Bone marrow aspirate smear:
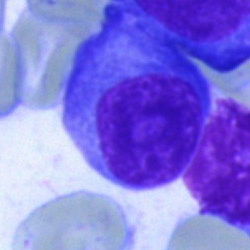 Q: What cell is this?
A: It is a plasma cell.